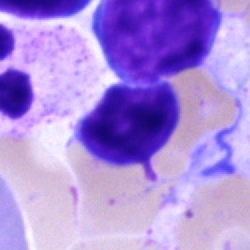 Cell — lymphocyte.